Cropped around one cell · bone marrow aspirate smear · 250×250 px — 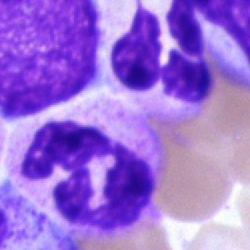Impression — polymorphonuclear neutrophil.